Bone marrow aspirate smear; 250 by 250 pixels: 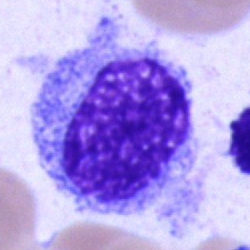Classification — blast cell.